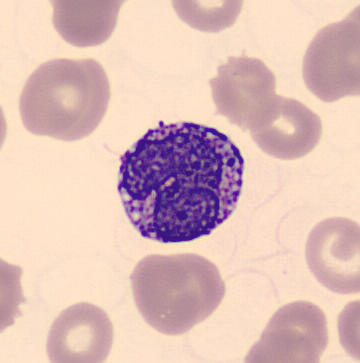
Peripheral blood smear. Automated cell imaging (CellaVision DM96).
Impression — basophilic granulocyte.